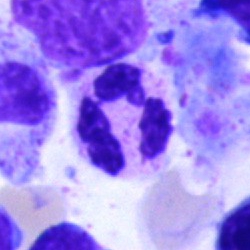

A segmented neutrophil on a bone marrow smear.